Brightfield, 40× oil-immersion objective; bone marrow smear — 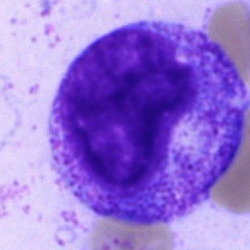 {"cell_type": "progranulocyte", "lineage": "myeloid"}